Bone marrow aspirate smear: 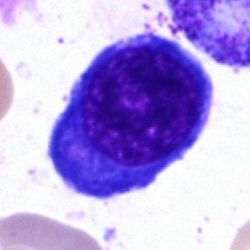Q: What is the morphological classification of this cell?
A: Erythroblast.